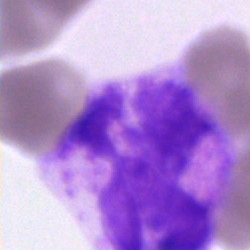

Bone marrow aspirate smear, cell at the center — artifact.